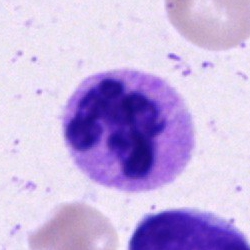
This is a polymorphonuclear neutrophil.